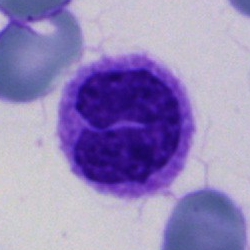
The cell shown is a polymorphonuclear neutrophil.